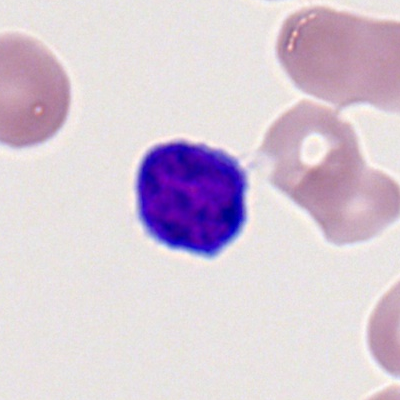Cell: typical lymphocyte.